Bone marrow smear:
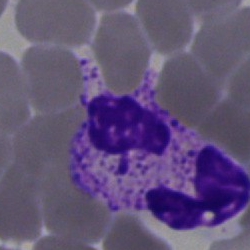 {"cell_type": "neutrophil (segmented)", "lineage": "myeloid"}